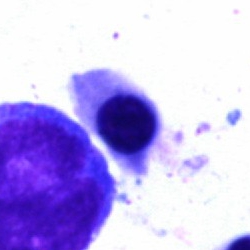

Cell = normoblast.